Peripheral blood smear — 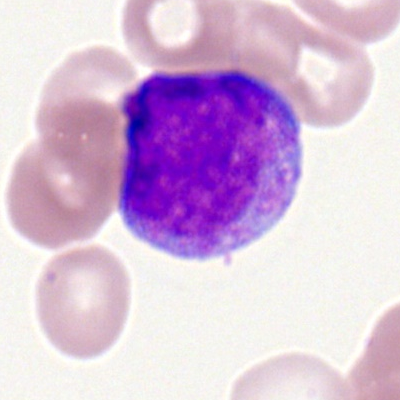Cell type: myeloblast.